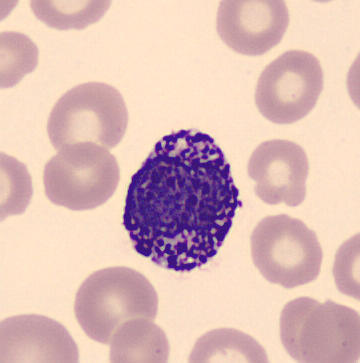

Cell — basophilic granulocyte.

Preparation: Peripheral blood smear.